Cropped around one cell · peripheral blood film — 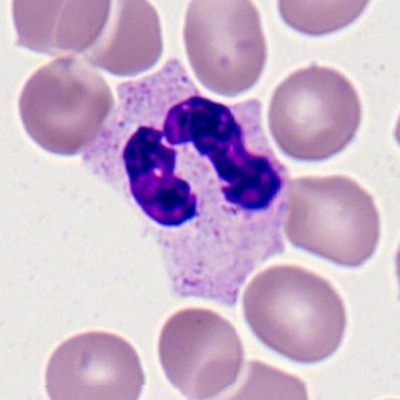 Morphological class = polymorphonuclear neutrophil.